250 by 250 pixels. Bone marrow smear.
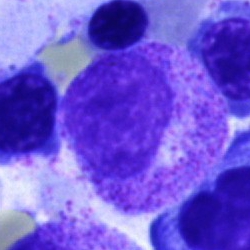
Classification = myelocyte.